Bone marrow smear; brightfield, 40× oil-immersion objective; 250×250
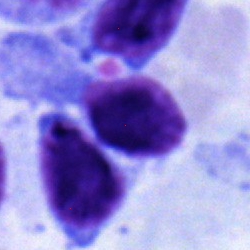This is a lymphocyte.